Brightfield, 40× oil-immersion objective. May-Grünwald-Giemsa/Pappenheim stain. Bone marrow smear
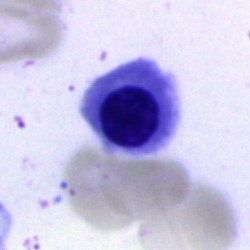 Specimen: bone marrow smear.
Cell type: normoblast.